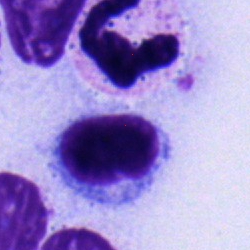
{"cell_type": "lymphocyte", "lineage": "lymphoid"}